Cell of interest centered in the field; bone marrow smear; May-Grünwald-Giemsa stain
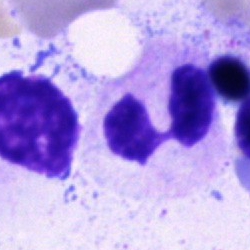 Morphology — segmented neutrophil.